Brightfield microscopy, 40× oil immersion. Bone marrow smear: 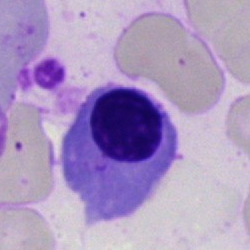
Classification = normoblast.